Bone marrow aspirate smear — 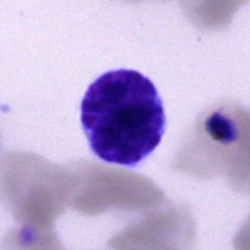 Impression → lymphocyte.